Bone marrow smear · field centered on one cell: 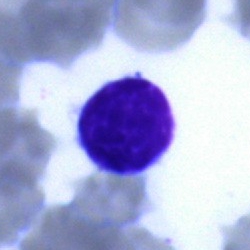

A lymphocyte.